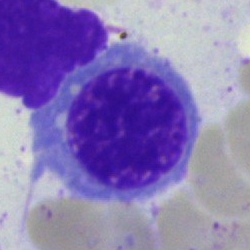 Specimen: bone marrow aspirate smear.
Cell type: nucleated red cell.
Lineage: erythroid.